Bone marrow smear. Cropped around one cell:
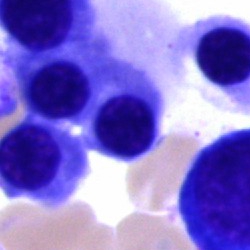

Specimen: bone marrow smear.
Cell type: normoblast.
Lineage: erythroid.